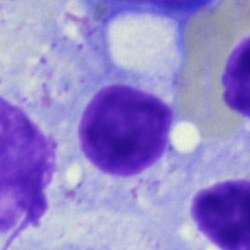

Impression — lymphocyte.